Field centered on one cell; bone marrow aspirate smear: 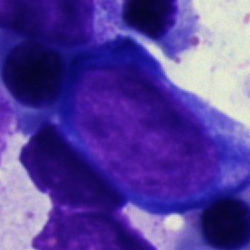Cell — pronormoblast.